Brightfield, 40× oil-immersion objective. Bone marrow aspirate smear: 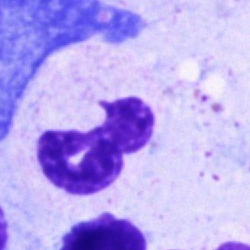
Morphological class — polymorphonuclear neutrophil.